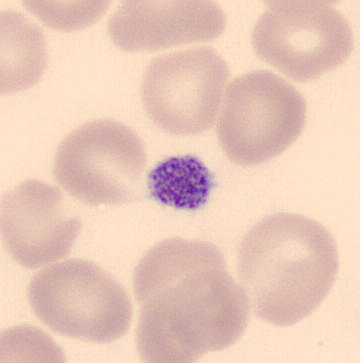 Classification — platelet (thrombocyte).